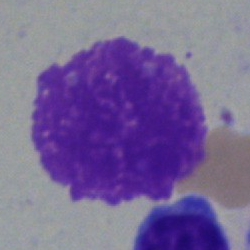

Classification: artefact.